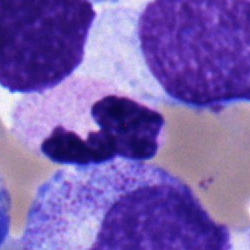Specimen: bone marrow smear.
Classification: polymorphonuclear neutrophil.